Cell of interest centered in the field; bone marrow smear — 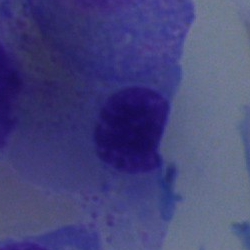

Specimen: bone marrow aspirate smear.
Morphological class: nucleated red cell.